Bone marrow smear:
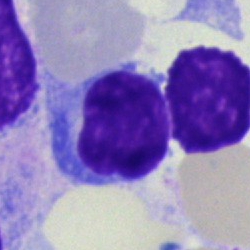
Cell type = lymphocyte.